MGG-stained; cell of interest centered in the field; bone marrow smear — 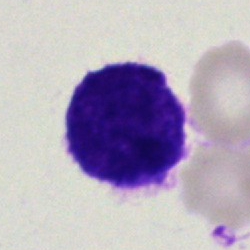 Showing a blast.